Bone marrow aspirate smear · MGG-stained
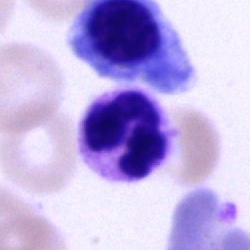
Classification — neutrophil (segmented).